Bone marrow aspirate smear:
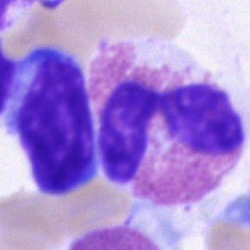Eosinophilic granulocyte.